Bone marrow aspirate smear; MGG-stained; cell of interest centered in the field
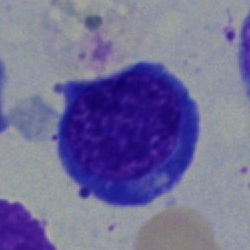

Cell type: erythroblast.